Bone marrow smear; 250 by 250 pixels — 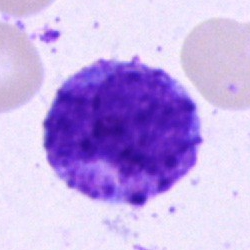
The cell shown is a basophil.